Bone marrow aspirate smear · field centered on one cell — 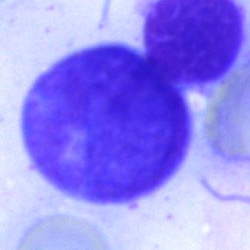Progranulocyte.